Bone marrow aspirate smear.
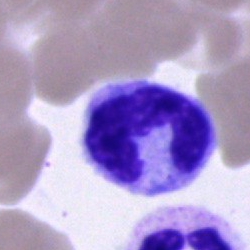
Q: What is shown here?
A: This is a monocyte.